Bone marrow aspirate smear: 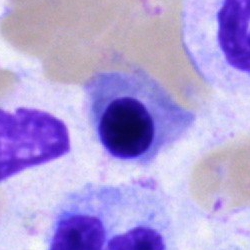
Impression → normoblast.